Cell of interest centered in the field. Peripheral blood smear — 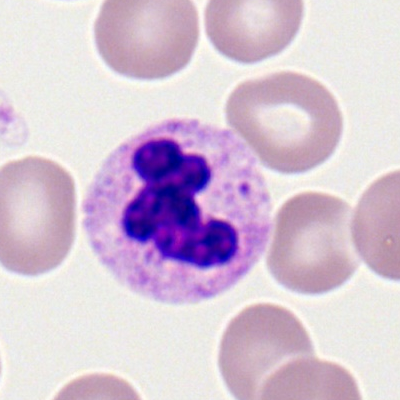 Specimen: peripheral blood film.
Cell type: neutrophil (segmented).
Lineage: myeloid.